Bone marrow smear:
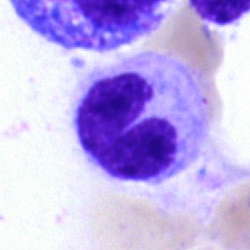

The cell shown is a band neutrophil.